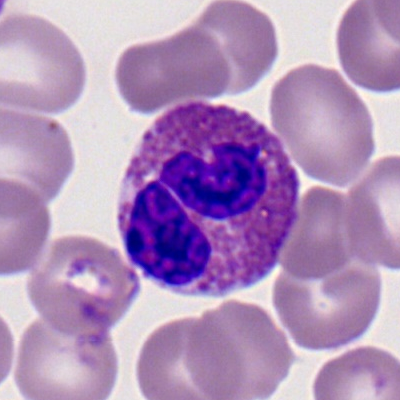
Peripheral blood film, cell at the center — eosinophil.